Bone marrow aspirate smear — 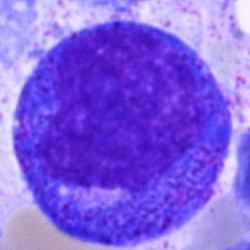Q: Which cell type is shown here?
A: It is a promyelocyte.